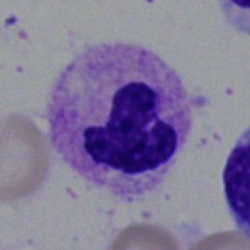

The classification is neutrophil (segmented).